Peripheral blood smear; 100× oil immersion.
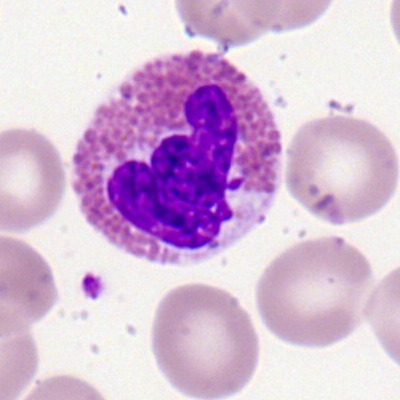 {"cell_type": "eosinophilic granulocyte", "lineage": "myeloid"}